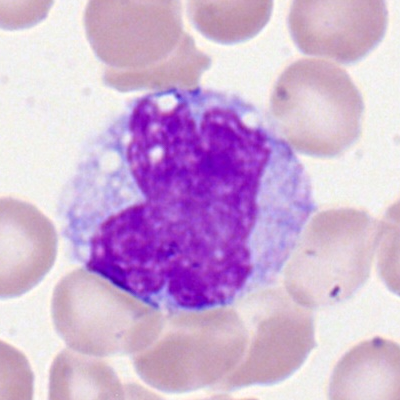 Cell = monocyte.